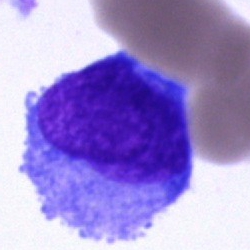Cell type = blast cell.